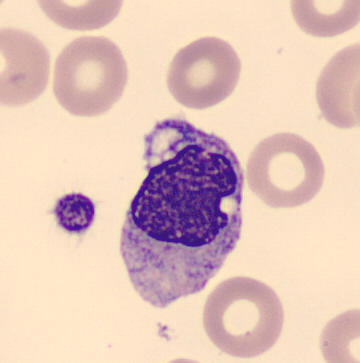Preparation: 360 by 363 pixels; imaged on a CellaVision DM96 analyser; peripheral blood smear. Showing a monocyte.